Bone marrow aspirate smear. Cropped around one cell. Image size 250×250 — 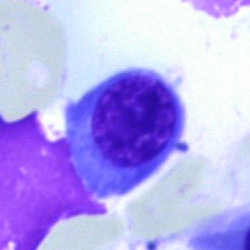 Specimen: bone marrow smear.
Cell type: erythroblast.